Bone marrow aspirate smear — 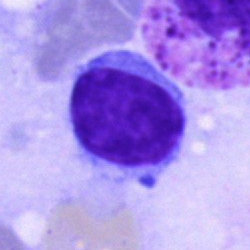

The cell shown is a lymphocyte.